MGG-stained. Bone marrow aspirate smear.
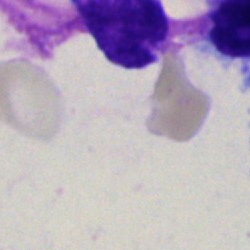

Morphology → artifact.